Peripheral blood smear. May-Grünwald-Giemsa-stained. Automated cell imaging (CellaVision DM96)
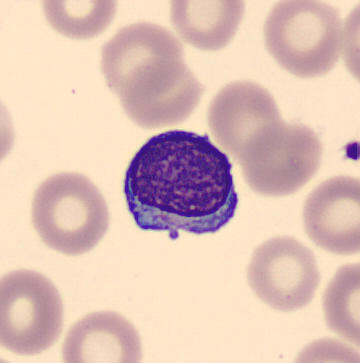Cell: lymphocyte.